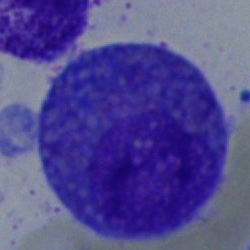

Cell type — eosinophilic granulocyte.